May-Grünwald-Giemsa/Pappenheim stain; 40× oil immersion; bone marrow aspirate smear
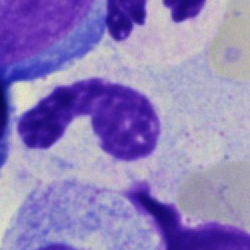 Neutrophil (band).